Bone marrow smear
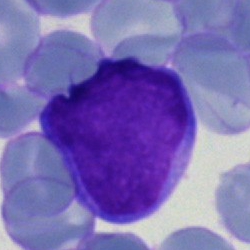Specimen: bone marrow aspirate smear.
Cell type: blast.